Bone marrow smear.
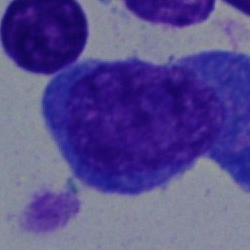

Q: What is the morphological classification of this cell?
A: This is a blast.